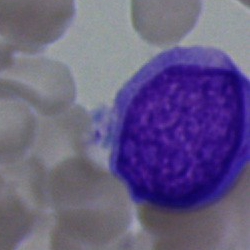The cell shown is a blast.